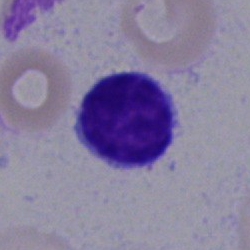 Cell type = lymphocyte.